250 by 250 pixels · bone marrow aspirate smear · May-Grünwald-Giemsa stain — 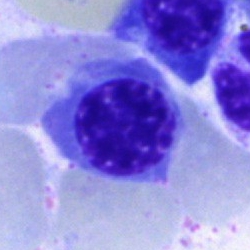 Normoblast.